Bone marrow smear — 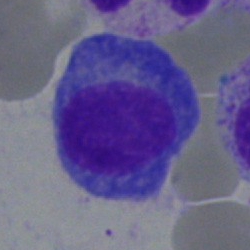
The cell type is plasma cell.